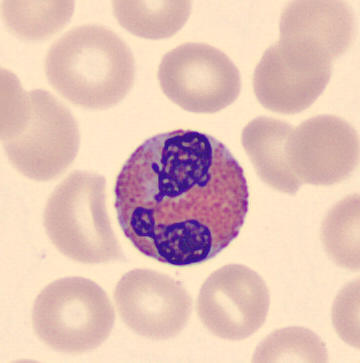

Morphology → eosinophilic granulocyte.